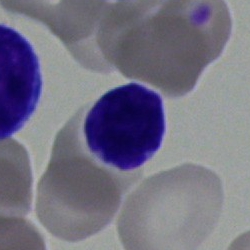 Bone marrow aspirate smear, cell at the center — lymphocyte.